Bone marrow aspirate smear.
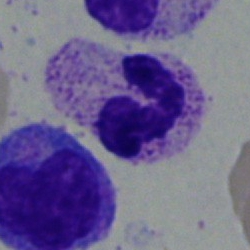This is a neutrophil (segmented).